Bone marrow smear:
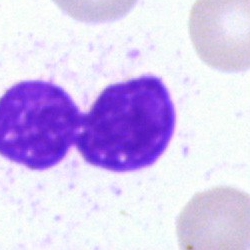
Q: What is shown here?
A: Artifact.